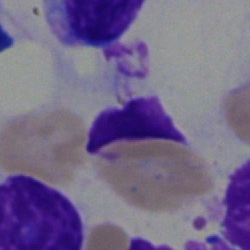
Showing an artefact.